May-Grünwald-Giemsa/Pappenheim stain · bone marrow aspirate smear · brightfield microscopy, 40× oil immersion: 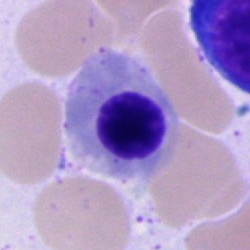 An erythroblast.